Bone marrow aspirate smear; image size 250×250: 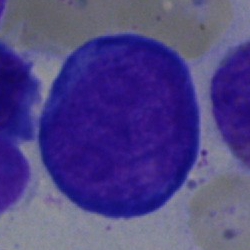Q: What is the morphological classification of this cell?
A: A proerythroblast.